M8 digital microscope (Precipoint), 100× oil immersion; peripheral blood film; 400×400
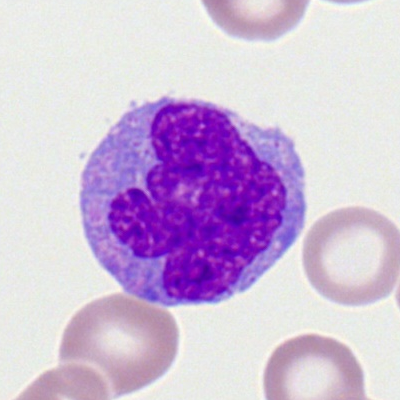

Morphology consistent with a monocyte.